Bone marrow smear: 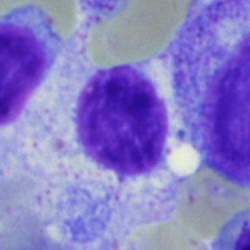

{"cell_type": "myelocyte", "lineage": "myeloid"}